Bone marrow smear · cropped around one cell — 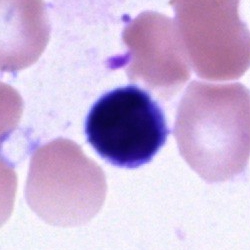The morphological class is lymphocyte.